Bone marrow smear — 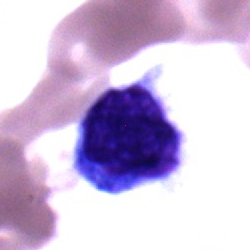
Morphology → lymphocyte.